MGG-stained. Brightfield, 40× oil-immersion objective. Bone marrow smear — 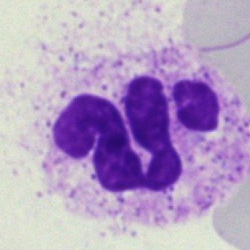

Specimen: bone marrow aspirate smear.
Classification: artifact.